Bone marrow aspirate smear.
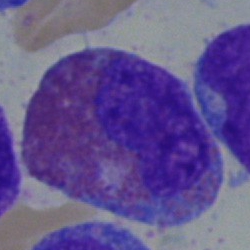Cell type — eosinophilic granulocyte.